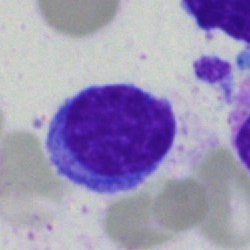Impression → lymphocyte.